Bone marrow aspirate smear
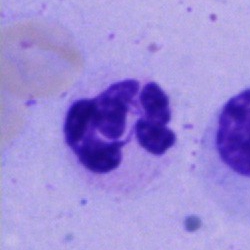 Cell — polymorphonuclear neutrophil.